Bone marrow aspirate smear: 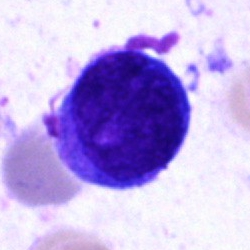

The morphological class is blast.